Bone marrow smear:
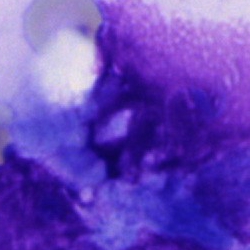
The classification is cell not matching the other categories.